Bone marrow aspirate smear
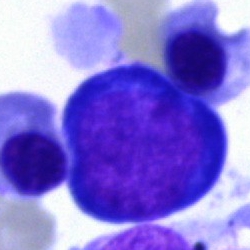 Q: What is shown here?
A: Proerythroblast.